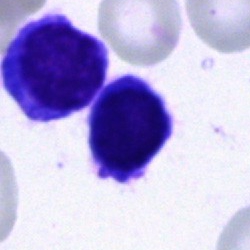

Morphological class = lymphocyte.